Brightfield microscopy, 40× oil immersion. Pappenheim-stained. Bone marrow smear.
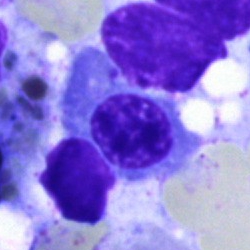
Q: Identify the cell.
A: It is a normoblast.